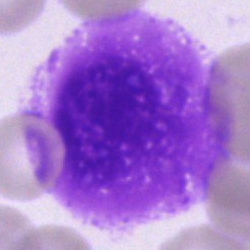
Specimen: bone marrow aspirate smear.
Cell type: artifact.